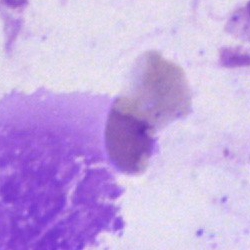 Classification: artefact.